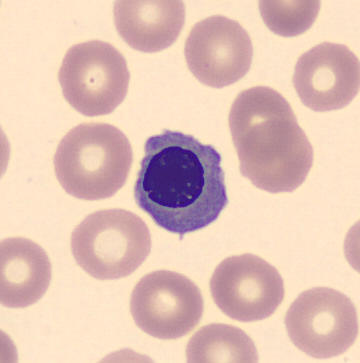 Specimen: peripheral blood film.
Cell: erythroblast.